Bone marrow smear — 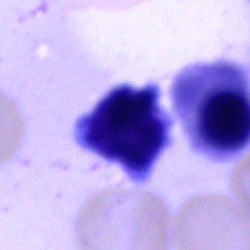The cell shown is a lymphocyte.